Bone marrow aspirate smear; brightfield, 40× oil-immersion objective
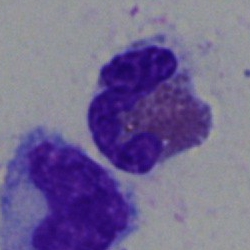

The cell is eosinophil.